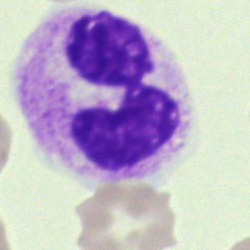
The cell shown is a neutrophil (segmented).